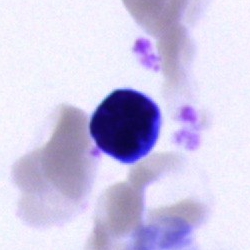

Morphological class = unidentifiable cell.